Bone marrow aspirate smear:
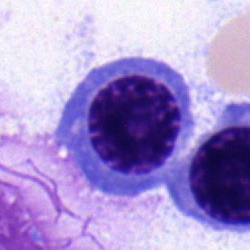Cell type — normoblast.